Bone marrow smear; May-Grünwald-Giemsa/Pappenheim stain; cell of interest centered in the field: 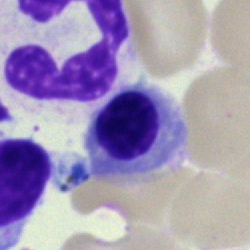 Morphology → nucleated red blood cell.